May-Grünwald-Giemsa/Pappenheim stain. Bone marrow smear
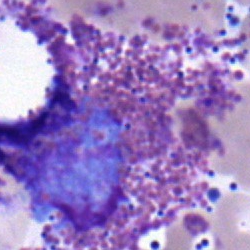

Q: Identify the cell.
A: An eosinophilic granulocyte.